40× oil immersion · bone marrow aspirate smear · May-Grünwald-Giemsa stain.
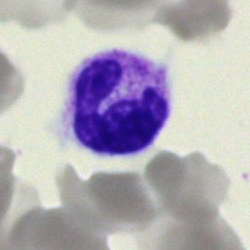

Cell — neutrophil (segmented).